Bone marrow aspirate smear · May-Grünwald-Giemsa stain.
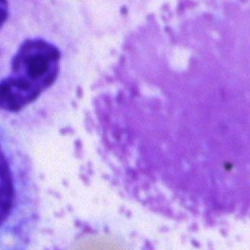 The cell shown is an artifact.